40× oil immersion. Image size 250×250. Bone marrow smear.
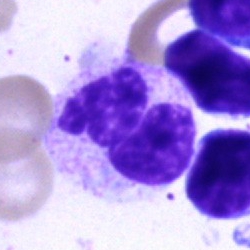 Morphological class — polymorphonuclear neutrophil.